Peripheral blood smear · 400×400.
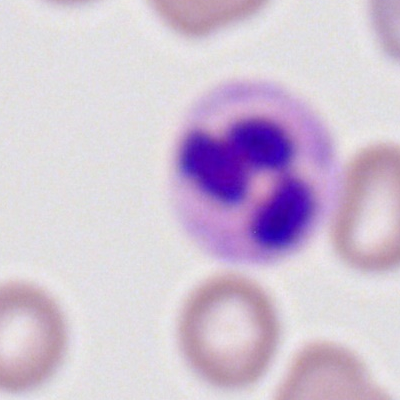Q: What type of cell is this?
A: A segmented neutrophil.